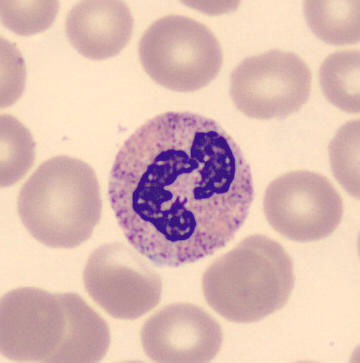 A segmented neutrophil.
Peripheral blood film.